Bone marrow smear. 250×250 px:
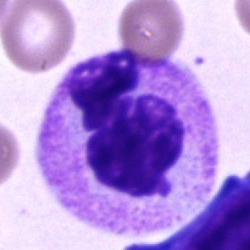 Cell: neutrophil (segmented).